Bone marrow aspirate smear
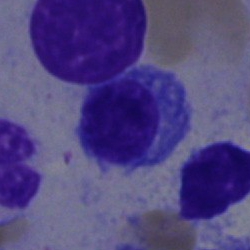 This is a plasma cell.